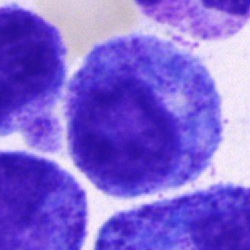 Impression → promyelocyte.